Field centered on one cell. 40× oil immersion. Bone marrow aspirate smear
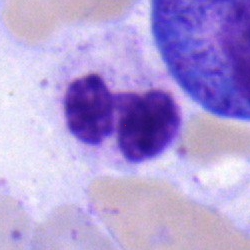
The classification is polymorphonuclear neutrophil.